250×250; bone marrow smear — 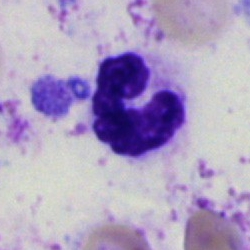

Q: Identify the cell.
A: Polymorphonuclear neutrophil.